Peripheral blood smear
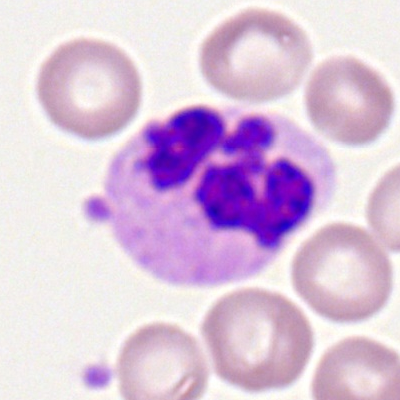 Q: Which cell type is shown here?
A: Polymorphonuclear neutrophil.